Peripheral blood smear — 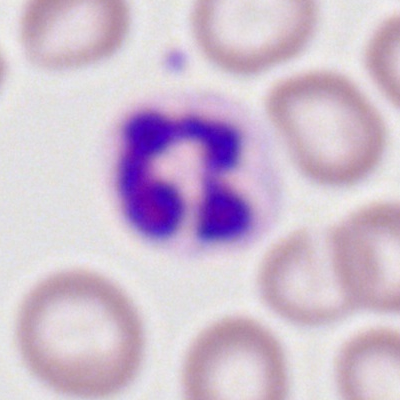
Classification: segmented neutrophil.